Cell of interest centered in the field · bone marrow smear · MGG-stained — 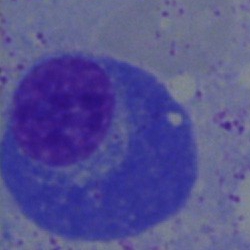

Cell at the center identified as a plasmacyte.